Bone marrow aspirate smear
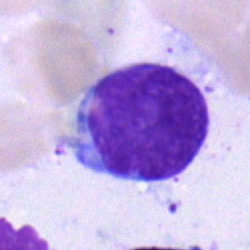Morphology consistent with a lymphocyte.